Bone marrow aspirate smear:
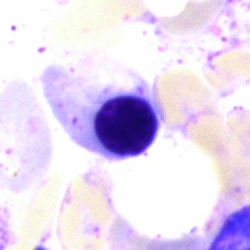

A nucleated red blood cell.